Bone marrow smear: 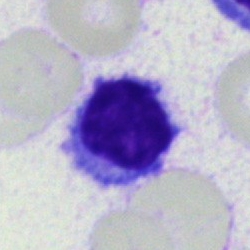

Morphology → lymphocyte.